Bone marrow aspirate smear · 40× oil immersion — 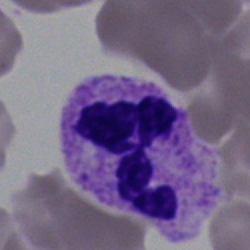
The cell shown is a polymorphonuclear neutrophil.